Bone marrow smear.
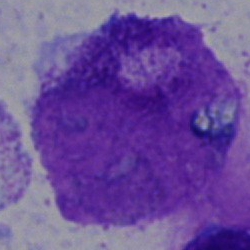
Cell: artefact.